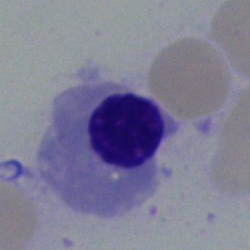 The cell is erythroblast.